Bone marrow aspirate smear · May-Grünwald-Giemsa/Pappenheim stain
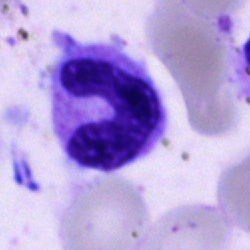 Cell: stab cell.